MGG-stained · 250×250 px · bone marrow aspirate smear
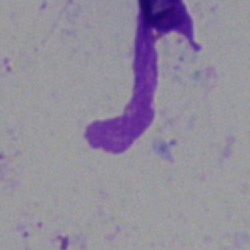 Q: What is shown here?
A: An artefact.